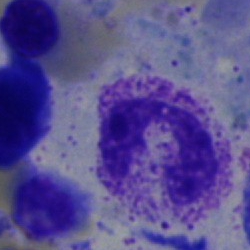
Impression — band neutrophil.